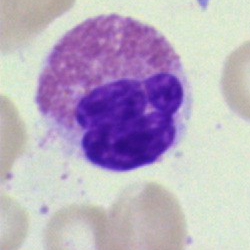
Morphology consistent with an eosinophilic granulocyte.